MGG-stained. Bone marrow smear.
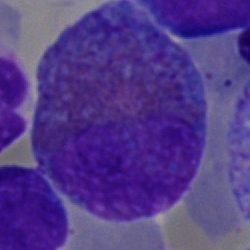

Eosinophilic granulocyte.